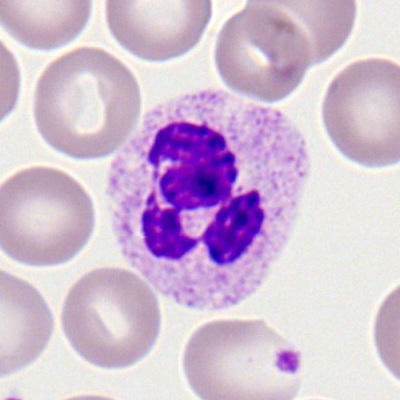 Classification — polymorphonuclear neutrophil.